Bone marrow smear · 250×250:
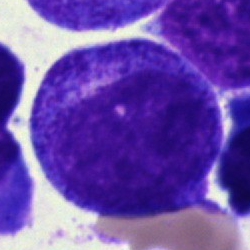 The cell shown is a progranulocyte.